Bone marrow aspirate smear.
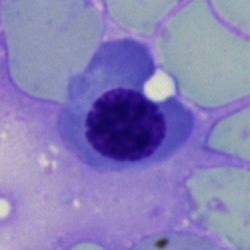

Morphological class — nucleated red cell.